Bone marrow aspirate smear: 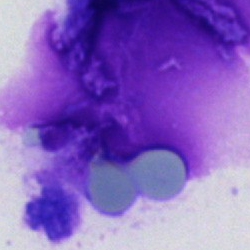 Specimen: bone marrow aspirate smear.
Cell type: artefact.